Bone marrow aspirate smear:
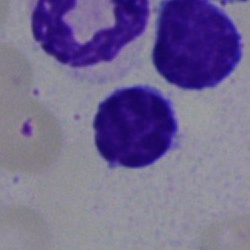 Cell type = lymphocyte.